Brightfield, 40× oil-immersion objective; single-cell crop; bone marrow aspirate smear:
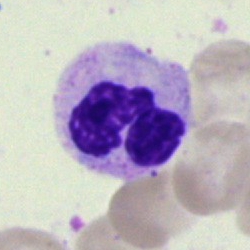Specimen: bone marrow smear.
Classification: neutrophil (segmented).
Lineage: myeloid.